Brightfield, 40× oil-immersion objective. Bone marrow smear:
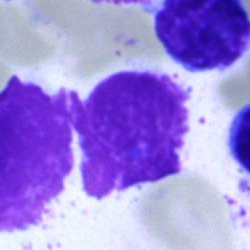Showing an artifact.